Bone marrow smear. 40× oil immersion. Cell of interest centered in the field.
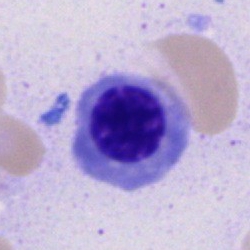

Classification = nucleated red blood cell.